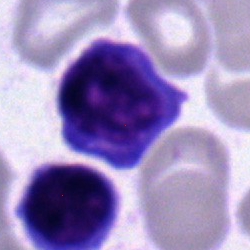Lymphocyte.